Image size 250×250. Bone marrow smear
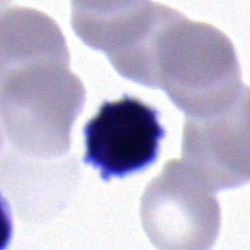 Q: What type of cell is this?
A: Lymphocyte.